Bone marrow smear
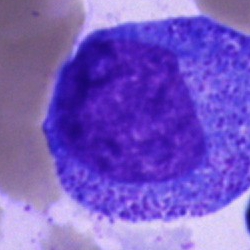
A promyelocyte.